Peripheral blood smear: 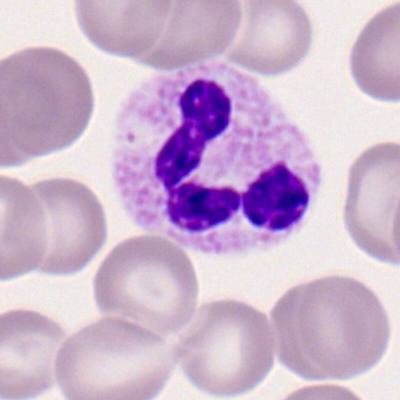The cell is polymorphonuclear neutrophil.